Bone marrow smear:
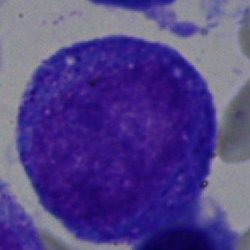

The cell shown is a progranulocyte.